Bone marrow aspirate smear.
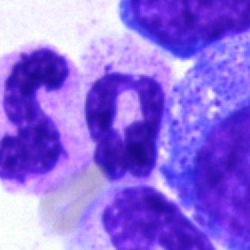 Q: What is the morphological classification of this cell?
A: It is a polymorphonuclear neutrophil.